Bone marrow aspirate smear. Brightfield, 40× oil-immersion objective: 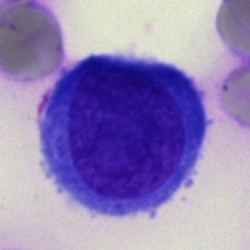Morphology → blast.